Bone marrow smear; 40× objective, oil immersion:
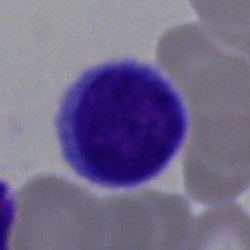Specimen: bone marrow smear.
Morphological class: lymphocyte.